Bone marrow aspirate smear; 40× oil immersion
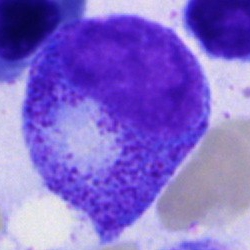

Cell at the center identified as a promyelocyte.